Bone marrow smear — 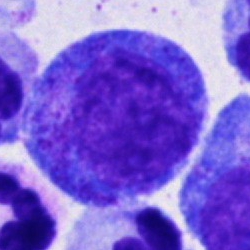The classification is progranulocyte.